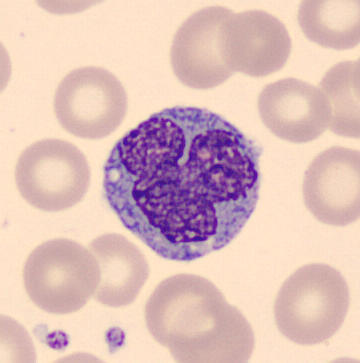

Morphology — monocyte.
Image: Peripheral blood film. 360×363 px.